May-Grünwald-Giemsa/Pappenheim stain. Bone marrow smear.
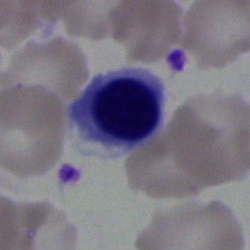Morphological class: nucleated red cell.